Bone marrow aspirate smear: 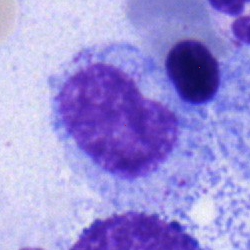 Impression → metamyelocyte.